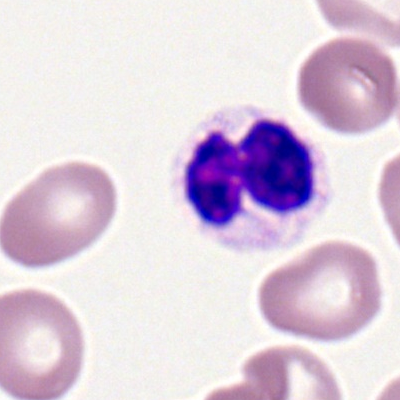A polymorphonuclear neutrophil on a peripheral blood smear.